Bone marrow smear; MGG-stained; 250 by 250 pixels: 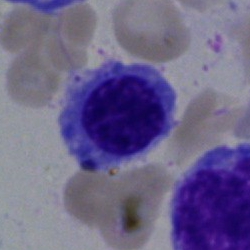
Q: What is shown here?
A: It is an erythroblast.